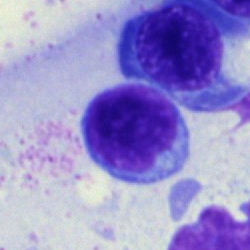
Q: What is shown here?
A: A lymphocyte.